Bone marrow smear:
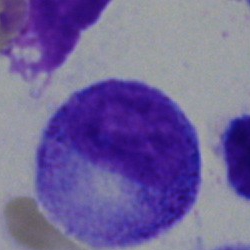Q: What cell is this?
A: A myelocyte.